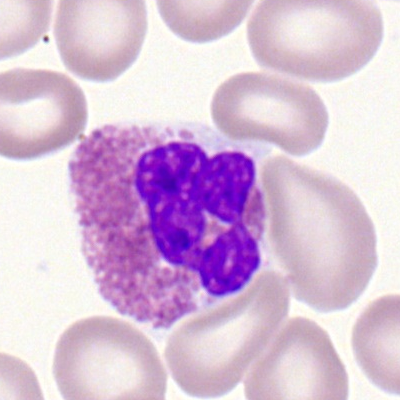Morphology consistent with an eosinophilic granulocyte.